Bone marrow aspirate smear:
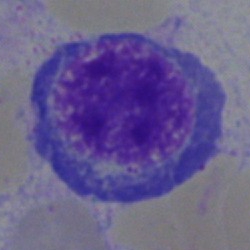

{"cell_type": "nucleated red blood cell", "lineage": "erythroid"}